Bone marrow smear
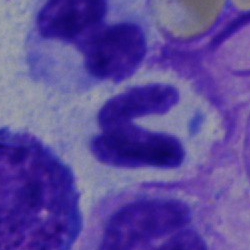A neutrophil (segmented).